Bone marrow smear.
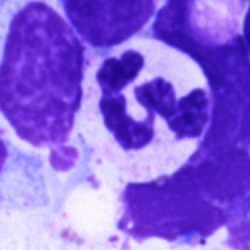

Specimen: bone marrow smear.
Morphological class: polymorphonuclear neutrophil.
Lineage: myeloid.